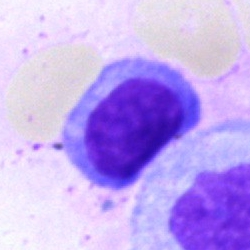 A nucleated red cell.